Bone marrow smear
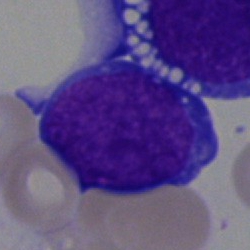Morphological class — blast cell.